Bone marrow smear.
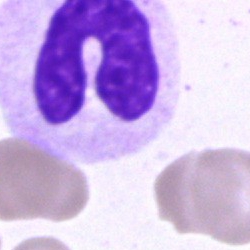
The cell shown is a neutrophil (band).